Bone marrow smear:
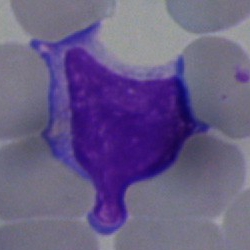

Specimen: bone marrow smear.
Cell: lymphocyte.